Peripheral blood smear. 400×400 px:
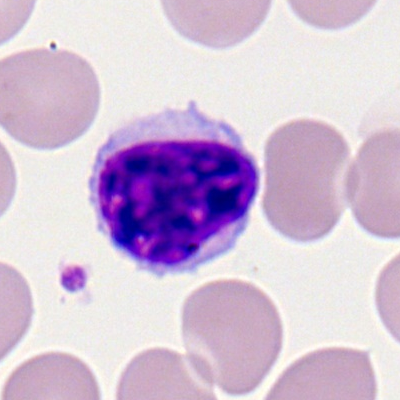

Morphology → typical lymphocyte.